Bone marrow smear:
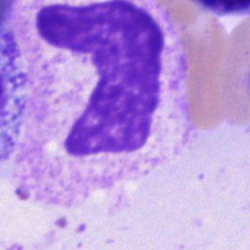
Cell at the center identified as an artefact.